Bone marrow aspirate smear:
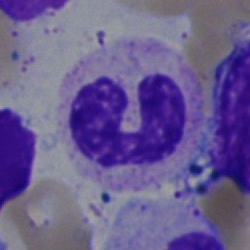
Showing a segmented neutrophil.